Bone marrow aspirate smear — 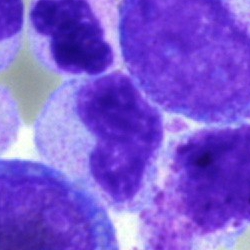
Cell at the center identified as a metamyelocyte.